Bone marrow aspirate smear; May-Grünwald-Giemsa stain; field centered on one cell
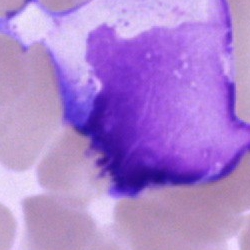
Q: What is shown here?
A: Artifact.